250×250; bone marrow aspirate smear
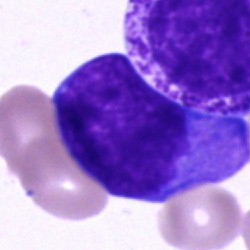 The cell type is blast.